Bone marrow aspirate smear
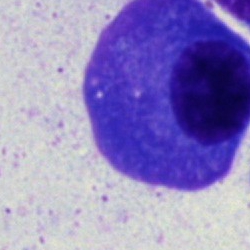
A plasmacyte.